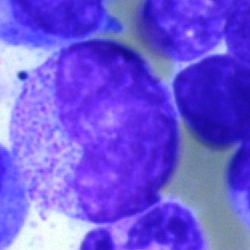Morphological class — metamyelocyte.